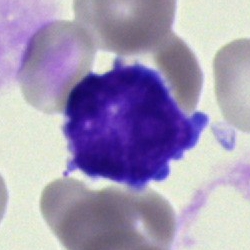Q: What is shown here?
A: It is a blast cell.